40× objective, oil immersion; bone marrow aspirate smear
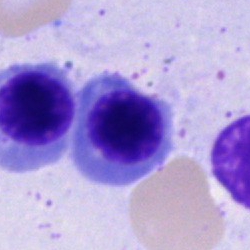

Q: Identify the cell.
A: A normoblast.